Bone marrow aspirate smear
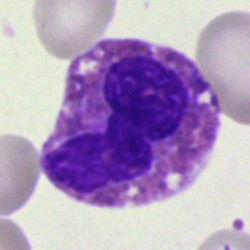Q: What cell is this?
A: It is an eosinophilic granulocyte.